Image size 250×250; brightfield, 40× oil-immersion objective; bone marrow smear — 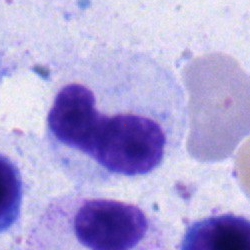 Morphological class = band neutrophil.